Bone marrow smear; cell of interest centered in the field; Pappenheim-stained
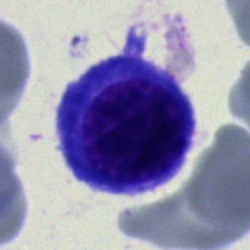This is a normoblast.